Bone marrow aspirate smear — 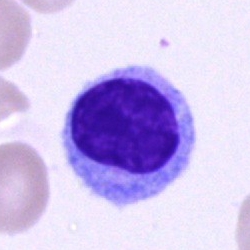 Morphology → lymphocyte.